Bone marrow smear — 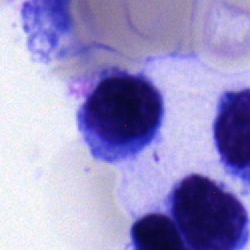
Q: What cell is this?
A: This is a lymphocyte.